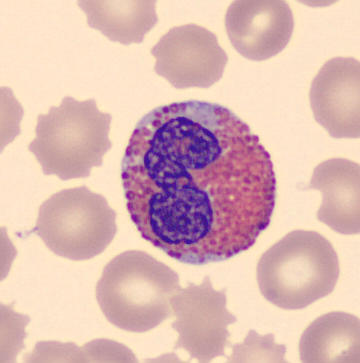Preparation: May Grünwald-Giemsa stain · peripheral blood smear.
Cell = eosinophil.